Cell of interest centered in the field. Bone marrow aspirate smear: 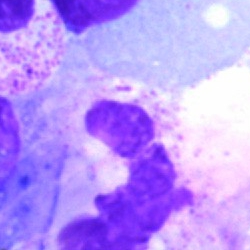
Cell at the center identified as an artefact.